Bone marrow smear.
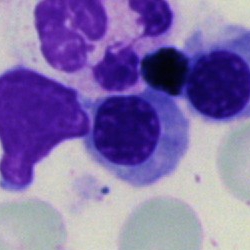 Impression — nucleated red cell.